Bone marrow aspirate smear.
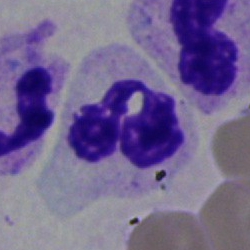

Cell = polymorphonuclear neutrophil.